Bone marrow smear; image size 250×250: 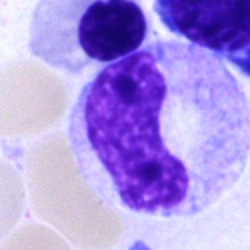

Q: What cell is this?
A: A band-form neutrophil.